May-Grünwald-Giemsa stain. Bone marrow aspirate smear.
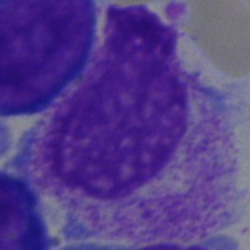
{"cell_type": "myelocyte", "lineage": "myeloid"}